Bone marrow smear.
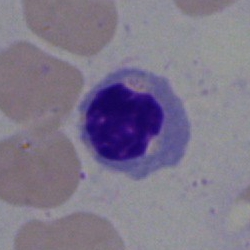 Specimen: bone marrow aspirate smear.
Cell type: erythroblast.